Bone marrow aspirate smear
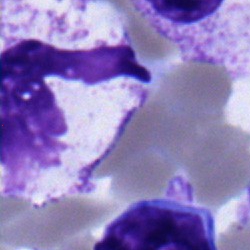 {"cell_type": "segmented neutrophil", "lineage": "myeloid"}